MGG-stained. Bone marrow smear. Cell of interest centered in the field:
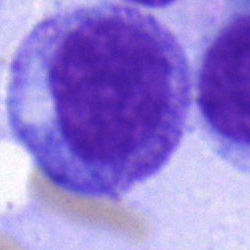Progranulocyte.